Bone marrow smear
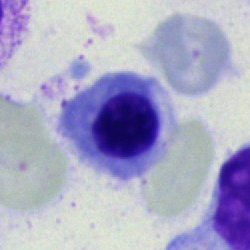 This is a nucleated red blood cell.